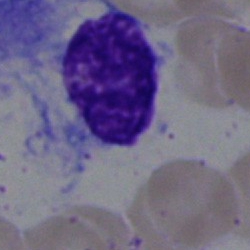
Bone marrow smear showing an artifact.